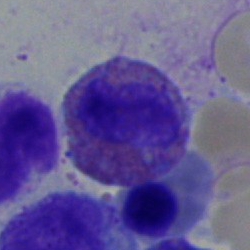 Classification — eosinophil.